Bone marrow aspirate smear
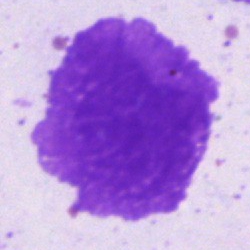

Specimen: bone marrow smear.
Cell: artefact.